Cell of interest centered in the field; bone marrow smear — 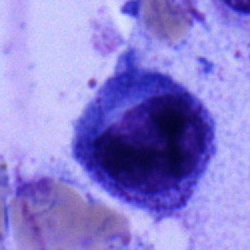 {"cell_type": "promyelocyte", "lineage": "myeloid"}